Bone marrow smear:
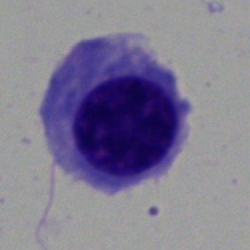
Q: What cell is this?
A: A nucleated red blood cell.